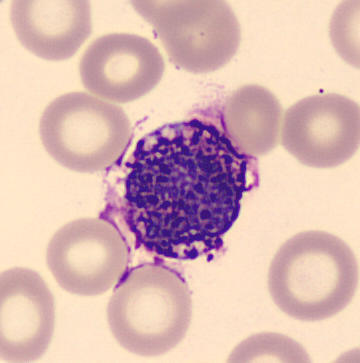

Q: What type of cell is this?
A: This is a basophilic granulocyte.
Preparation: Peripheral blood film.